Bone marrow smear; 40× oil immersion; 250×250 px.
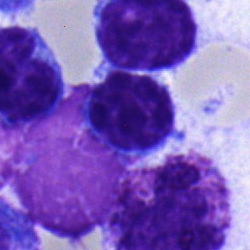

The cell shown is a lymphocyte.